Bone marrow smear
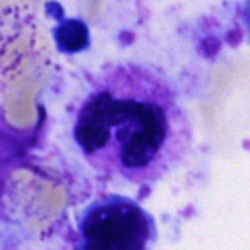
Showing a neutrophil (segmented).